Cell of interest centered in the field. Bone marrow aspirate smear:
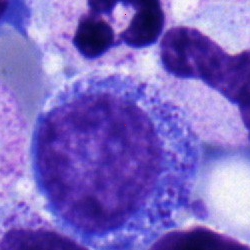

Impression → promyelocyte.